Brightfield, 40× oil-immersion objective · bone marrow smear · May-Grünwald-Giemsa/Pappenheim stain — 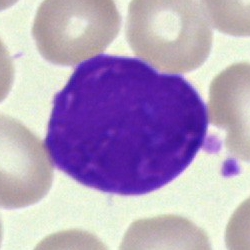Specimen: bone marrow smear.
Cell: artefact.